Peripheral blood smear. May Grünwald-Giemsa stain.
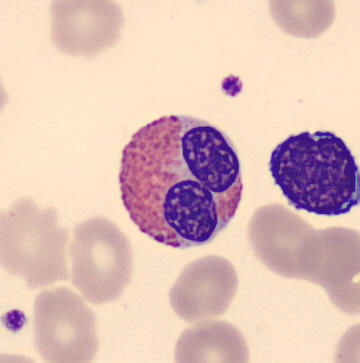 Showing an eosinophilic granulocyte.